Bone marrow aspirate smear; field centered on one cell — 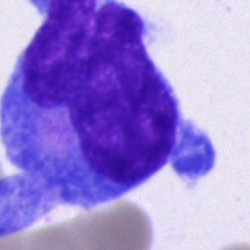A blast.